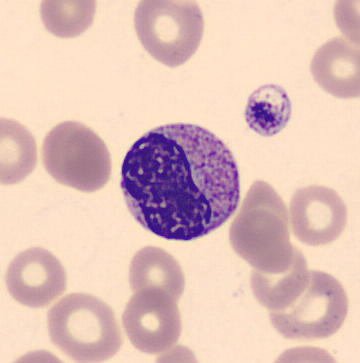
Q: What is shown here?
A: Metamyelocyte.

Preparation: Peripheral blood film.